Cropped around one cell. Peripheral blood smear:
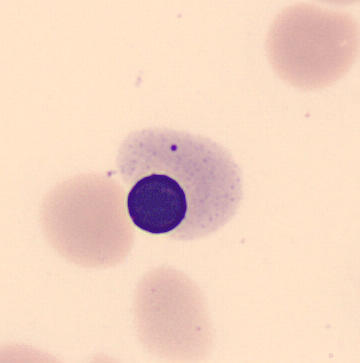 Morphology consistent with a normoblast.